Peripheral blood smear; image size 400×400; Romanowsky-type stain: 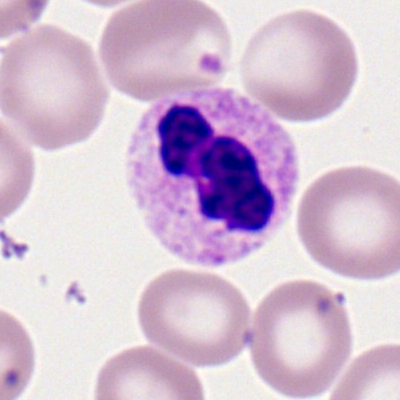

Cell: polymorphonuclear neutrophil.